Bone marrow smear. 250×250 px: 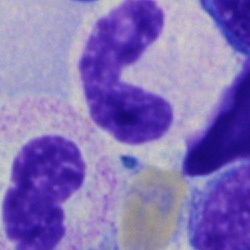 Classification: neutrophil (band).